Bone marrow aspirate smear.
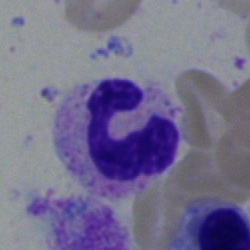

Cell at the center identified as a neutrophil (segmented).